Bone marrow aspirate smear.
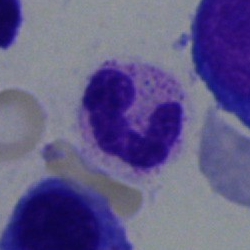 Morphology consistent with a segmented neutrophil.